Single-cell crop · bone marrow aspirate smear — 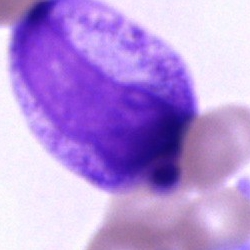

Cell type — progranulocyte.